Bone marrow smear.
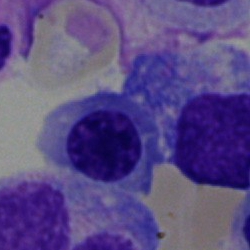Q: Which cell type is shown here?
A: This is a nucleated red blood cell.